Bone marrow smear.
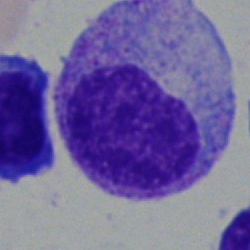Classification: promyelocyte.